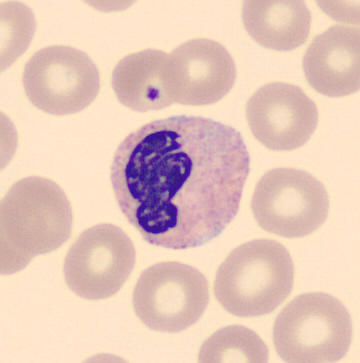
Q: What is the morphological classification of this cell?
A: It is a band-form neutrophil.